Bone marrow aspirate smear — 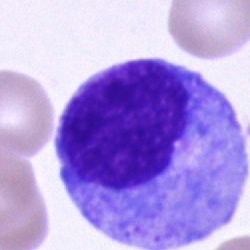 Specimen: bone marrow smear.
Morphological class: progranulocyte.